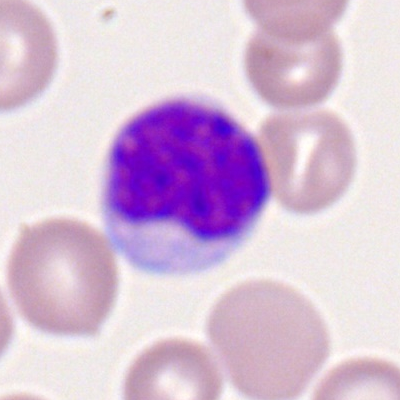The morphological class is lymphocyte.